May-Grünwald-Giemsa/Pappenheim stain; bone marrow aspirate smear — 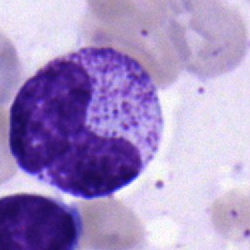

Cell — neutrophil (band).